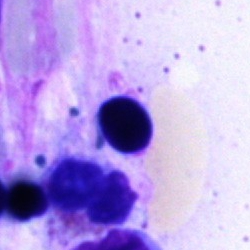
Impression → artefact.